Bone marrow aspirate smear; 40× objective, oil immersion; 250×250 px — 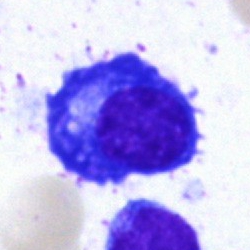Morphological class: plasma cell.